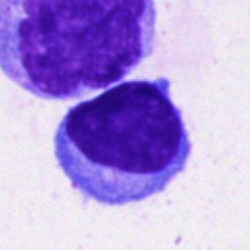 Morphology — lymphocyte.